40× oil immersion · field centered on one cell · bone marrow smear:
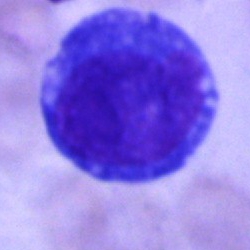

Blast.